Single-cell crop; brightfield microscopy, 40× oil immersion; bone marrow aspirate smear: 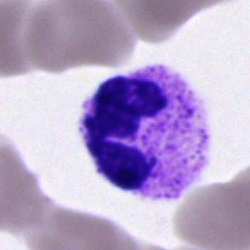
Specimen: bone marrow aspirate smear.
Classification: neutrophil (segmented).